Bone marrow smear: 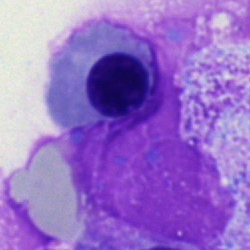 The cell shown is an erythroblast.